Brightfield microscopy, 40× oil immersion; cropped around one cell; bone marrow smear: 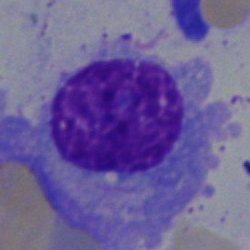
Cell type = plasma cell.